Bone marrow aspirate smear:
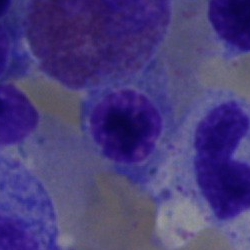 Cell = nucleated red cell.